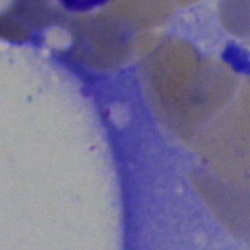
Classification = artifact.